Bone marrow smear. 250 by 250 pixels.
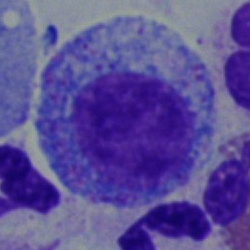

{"cell_type": "promyelocyte", "lineage": "myeloid"}